40× oil immersion · bone marrow aspirate smear.
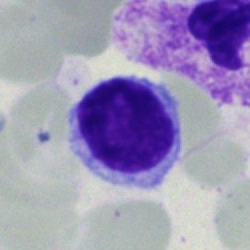 Specimen: bone marrow smear.
Morphological class: lymphocyte.